Bone marrow aspirate smear — 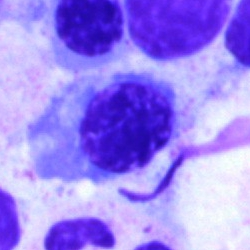

Showing a nucleated red blood cell.